Bone marrow aspirate smear. Single-cell crop. 250×250 — 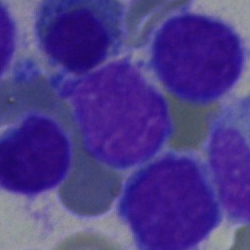 Q: What is shown here?
A: This is a lymphocyte.